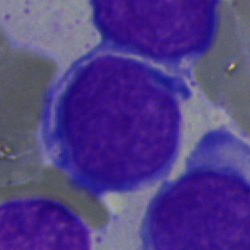 Q: Identify the cell.
A: Blast.